Bone marrow aspirate smear: 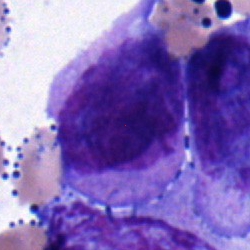

Morphological class — blast cell.